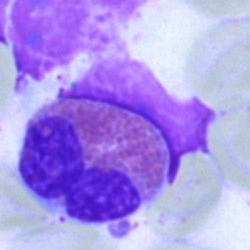
Impression — eosinophilic granulocyte.